Brightfield, 40× oil-immersion objective. Bone marrow smear — 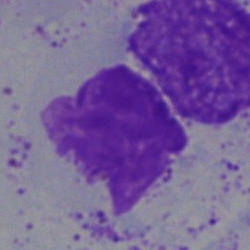 Morphological class: artifact.